Single-cell crop; bone marrow aspirate smear:
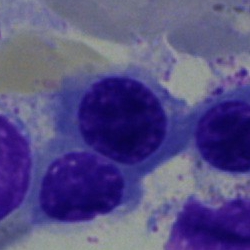
Nucleated red blood cell.